Bone marrow aspirate smear; brightfield, 40× oil-immersion objective; cropped around one cell
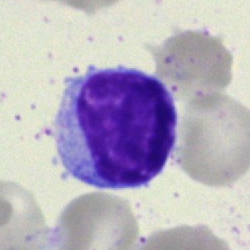 {"cell_type": "lymphocyte", "lineage": "lymphoid"}